250×250 px; bone marrow aspirate smear — 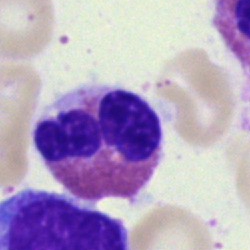Q: What is shown here?
A: Eosinophilic granulocyte.